Bone marrow aspirate smear:
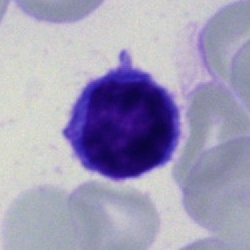Classification = lymphocyte.